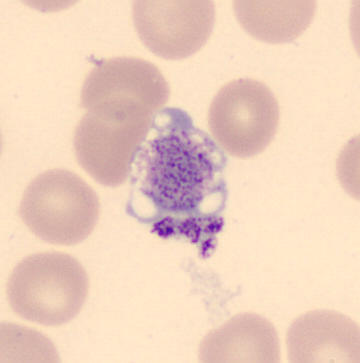

Classification: thrombocyte.
Peripheral blood smear.